Bone marrow aspirate smear; 250×250 px: 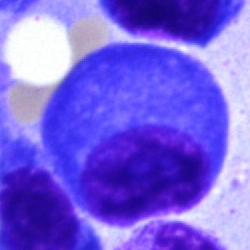Q: Which cell type is shown here?
A: A plasmacyte.